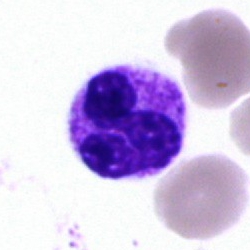

Single-cell crop from a bone marrow smear: neutrophil (segmented).